250×250 · MGG-stained · bone marrow aspirate smear — 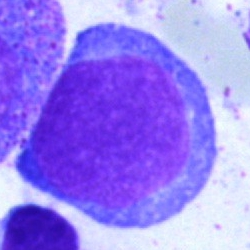This is a blast.